Peripheral blood smear. Automated cell imaging (CellaVision DM96):
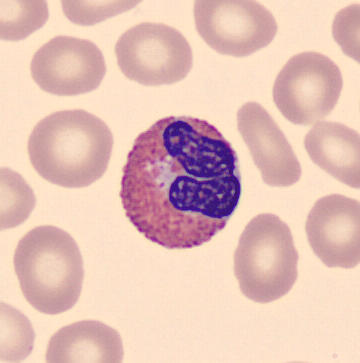

The morphological class is eosinophilic granulocyte.